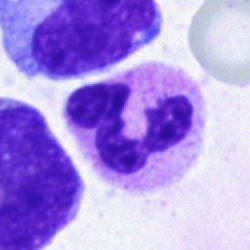
Bone marrow smear showing a polymorphonuclear neutrophil.